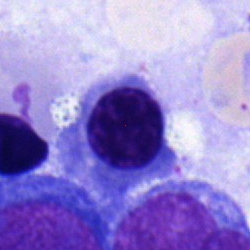{"cell_type": "erythroblast"}